MGG-stained · bone marrow smear: 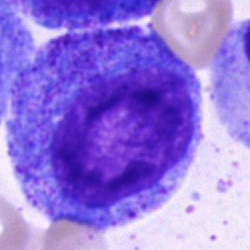
Specimen: bone marrow smear.
Cell: progranulocyte.